Pappenheim-stained; bone marrow aspirate smear.
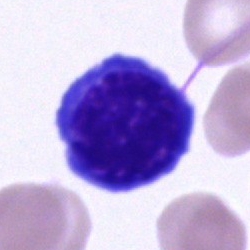{"cell_type": "normoblast", "lineage": "erythroid"}